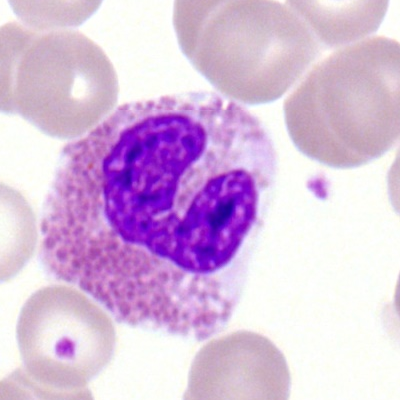The cell shown is an eosinophilic granulocyte.